Peripheral blood film; 400×400 px: 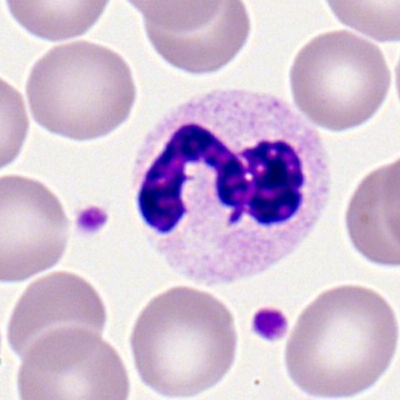

Morphological class — polymorphonuclear neutrophil.